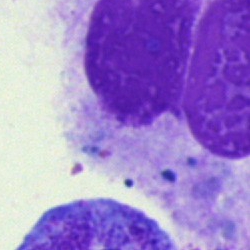The cell is artifact.